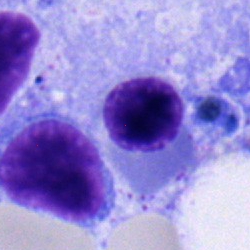The cell type is nucleated red cell.